Bone marrow smear · brightfield microscopy, 40× oil immersion: 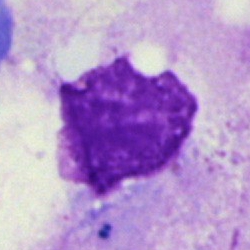 This is an artefact.